Bone marrow aspirate smear
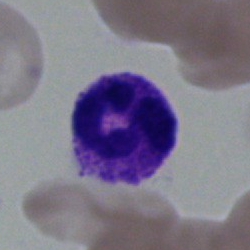

The morphological class is polymorphonuclear neutrophil.